Bone marrow smear: 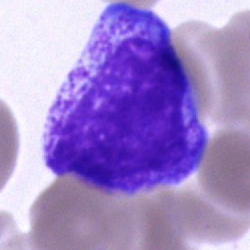Impression — progranulocyte.